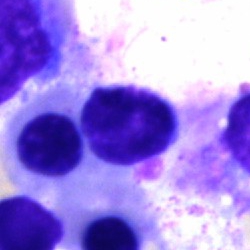

Cell at the center identified as a lymphocyte.